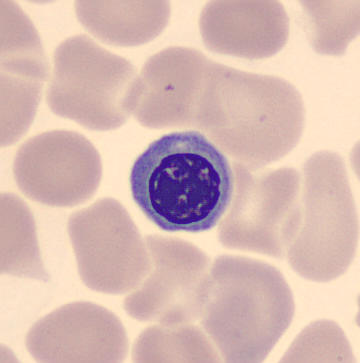 Classification = erythroblast. Preparation: Peripheral blood smear.